Bone marrow aspirate smear · cell of interest centered in the field:
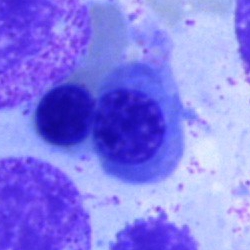 Morphology → erythroblast.